Bone marrow smear; cropped around one cell:
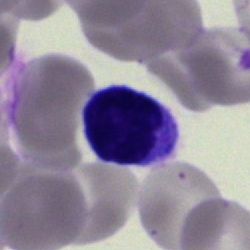
Q: What type of cell is this?
A: Lymphocyte.